Peripheral blood film
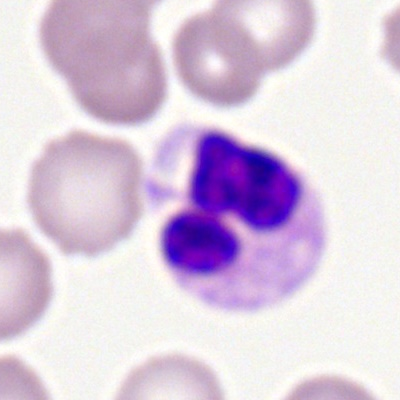Q: What cell is this?
A: It is a neutrophil (segmented).